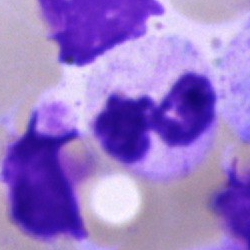
Cell = polymorphonuclear neutrophil.